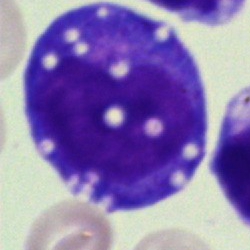
Q: What is shown here?
A: A blast cell.